Bone marrow smear: 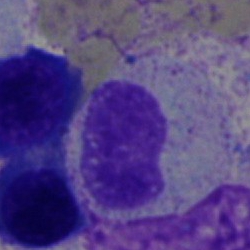 The cell is metamyelocyte.